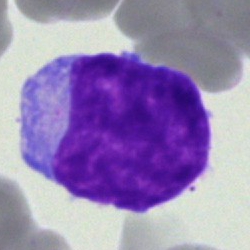 Showing an other cell type.